Bone marrow smear — 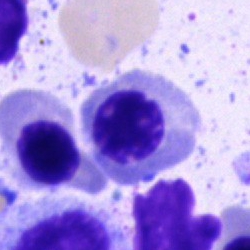
Q: What type of cell is this?
A: Nucleated red cell.